Bone marrow smear
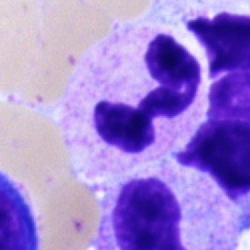

The cell shown is a polymorphonuclear neutrophil.